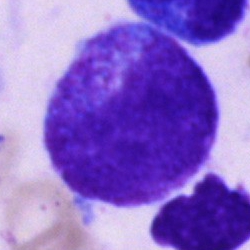
Q: What is the morphological classification of this cell?
A: This is a progranulocyte.